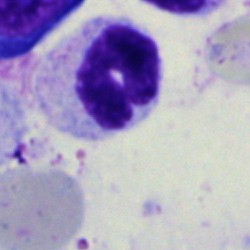

Morphology consistent with a segmented neutrophil.